Bone marrow smear:
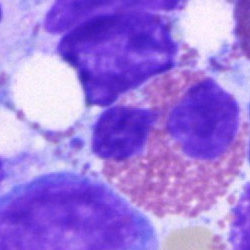
Q: What is shown here?
A: This is an eosinophil.